Pappenheim-stained. Bone marrow smear:
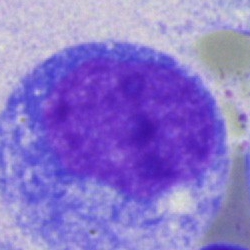The cell is promyelocyte.